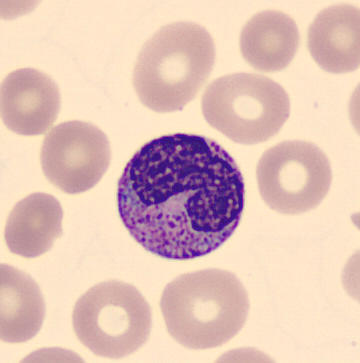 Preparation: Peripheral blood smear.

Morphological class — metamyelocyte.